Bone marrow smear — 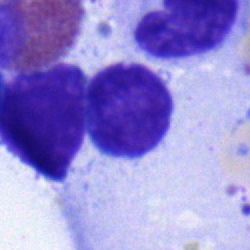

{"cell_type": "lymphocyte"}